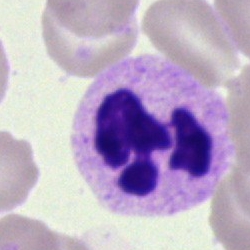
Cell: segmented neutrophil.